Bone marrow aspirate smear:
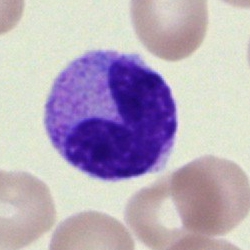Q: Which cell type is shown here?
A: Metamyelocyte.